Bone marrow smear: 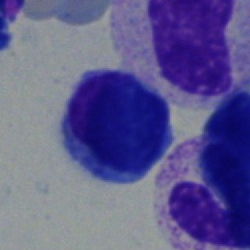

Morphology consistent with a lymphocyte.